CellaVision DM96 · peripheral blood smear · May-Grünwald-Giemsa-stained — 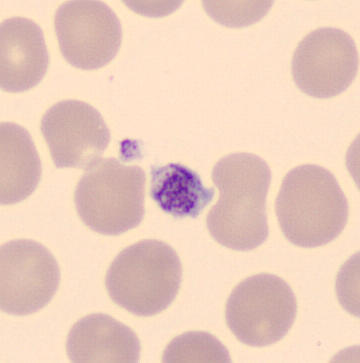

This is a platelet.